Bone marrow smear — 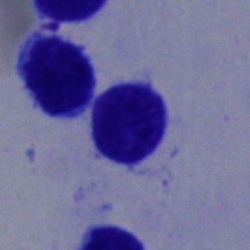Classification — lymphocyte.